Romanowsky stain. Peripheral blood film. Brightfield, 100× oil-immersion objective:
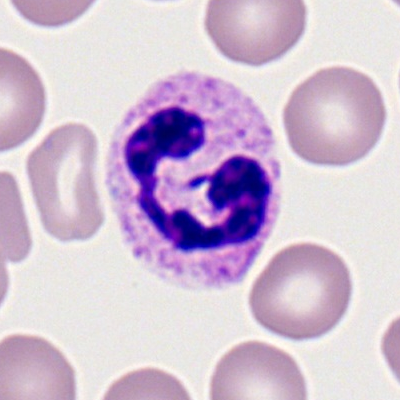

The morphological class is polymorphonuclear neutrophil.